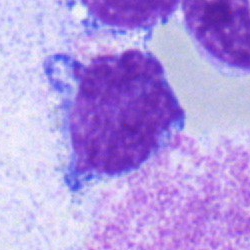 Single-cell crop from a bone marrow smear: lymphocyte.